Bone marrow smear. May-Grünwald-Giemsa stain. Field centered on one cell:
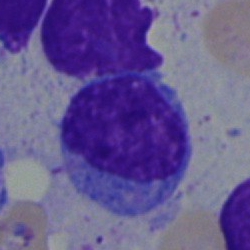
The cell shown is a lymphocyte.